Bone marrow aspirate smear.
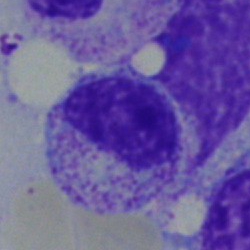

Impression — myelocyte.